Bone marrow smear. Brightfield, 40× oil-immersion objective
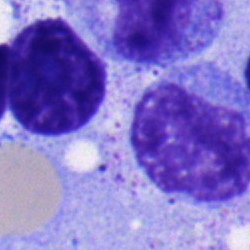The cell is progranulocyte.